Bone marrow smear: 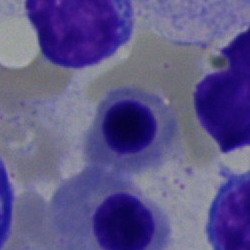Cell at the center identified as a normoblast.